May-Grünwald-Giemsa stain · 250×250 · bone marrow smear: 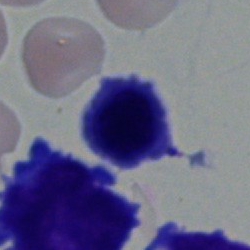
Q: What type of cell is this?
A: Nucleated red cell.